Peripheral blood smear:
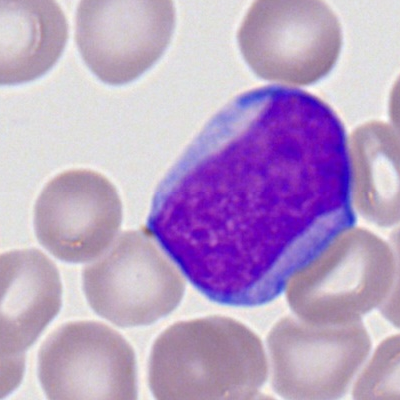Morphological class = myeloid blast.